MGG-stained · bone marrow smear · image size 250×250 — 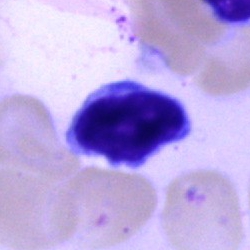

Q: Identify the cell.
A: This is a lymphocyte.